Bone marrow aspirate smear; 40× objective, oil immersion: 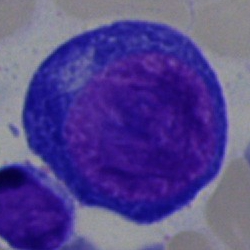

This is a pronormoblast.